Field centered on one cell. Bone marrow smear. Image size 250×250: 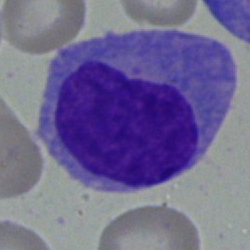

The classification is monocyte.